Bone marrow aspirate smear.
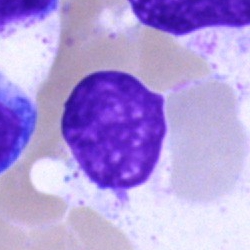Q: What is shown here?
A: This is an artefact.